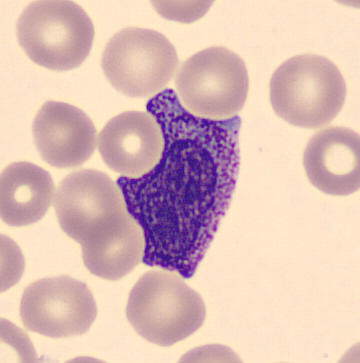
Preparation: Peripheral blood smear.

The cell shown is a myelocyte.